MGG-stained. Bone marrow aspirate smear
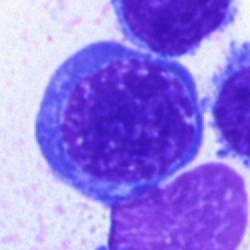

Nucleated red cell.